Bone marrow smear: 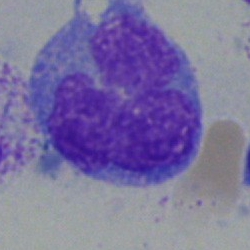 Classification = monocyte.